Bone marrow smear — 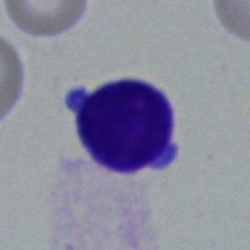

Lymphocyte.